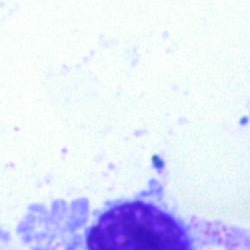

Q: What is shown here?
A: Artefact.